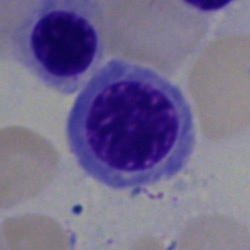
The cell type is normoblast.